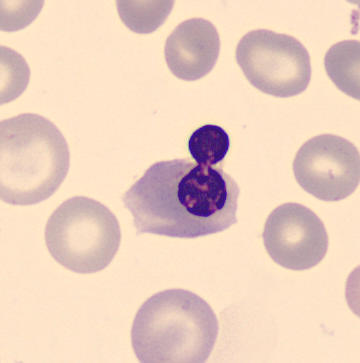MGG-stained; peripheral blood smear. Q: What type of cell is this?
A: It is a nucleated red blood cell.